Peripheral blood smear. Single-cell crop
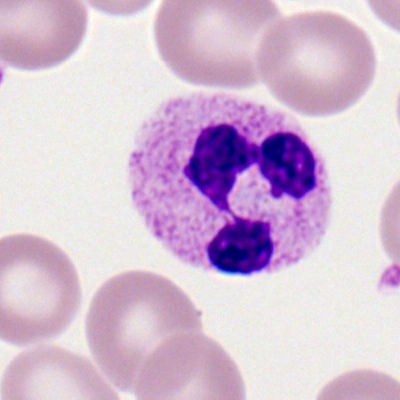 {"cell_type": "segmented neutrophil"}